May-Grünwald-Giemsa/Pappenheim stain. 250×250 px. Bone marrow smear:
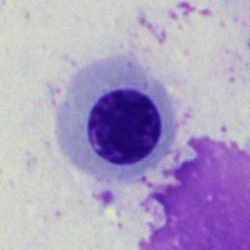

Specimen: bone marrow smear.
Cell type: normoblast.
Lineage: erythroid.